Bone marrow aspirate smear:
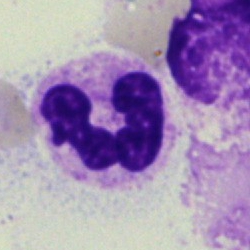Specimen: bone marrow aspirate smear.
Cell type: band-form neutrophil.
Lineage: myeloid.